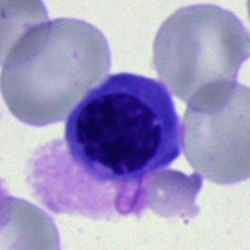
Morphology → normoblast.